Bone marrow aspirate smear. Image size 250×250: 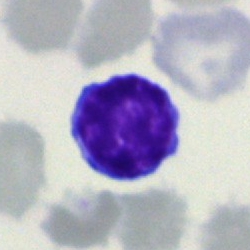
{"cell_type": "lymphocyte", "lineage": "lymphoid"}